Cropped around one cell. Bone marrow aspirate smear
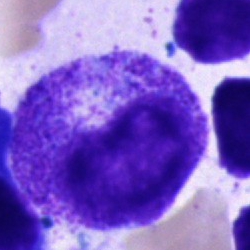 Promyelocyte.